40× objective, oil immersion. Bone marrow smear:
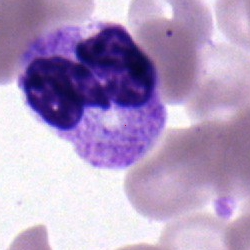
A neutrophil (segmented).